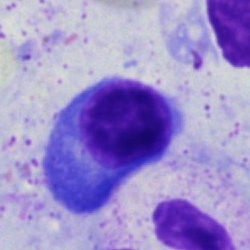 The morphological class is plasma cell.